Bone marrow aspirate smear:
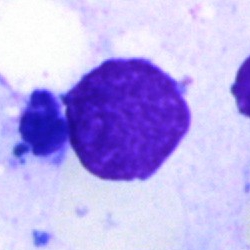This is an artifact.